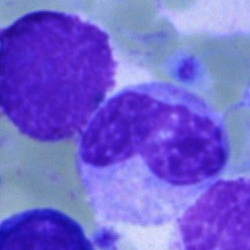Cell = metamyelocyte.